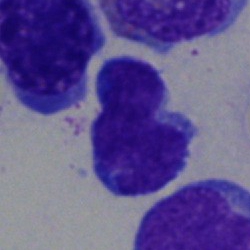 Single-cell crop from a bone marrow smear: lymphocyte.